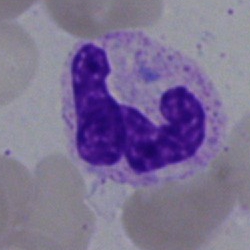{"cell_type": "segmented neutrophil"}